40× oil immersion · bone marrow smear · 250 by 250 pixels:
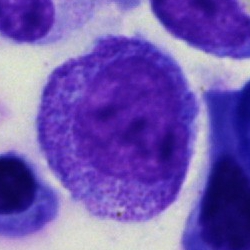

Morphology consistent with a promyelocyte.